Bone marrow smear:
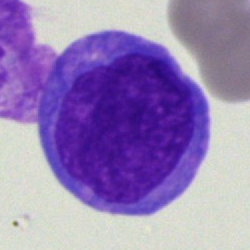

Q: What type of cell is this?
A: It is a blast.